Bone marrow aspirate smear
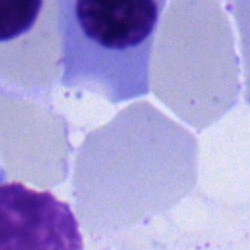
Cell at the center identified as a normoblast.